Single-cell crop. 250×250. Bone marrow smear: 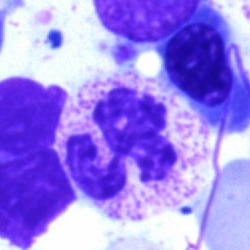 Morphology consistent with a polymorphonuclear neutrophil.